Bone marrow aspirate smear
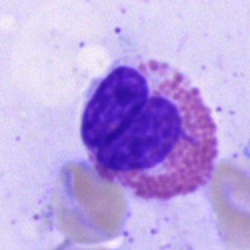 An eosinophilic granulocyte.